Bone marrow smear: 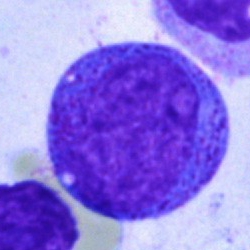

Cell type — progranulocyte.